Bone marrow aspirate smear.
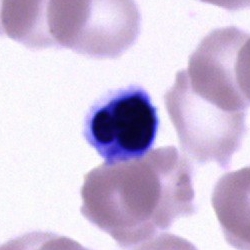Specimen: bone marrow aspirate smear.
Morphological class: unidentifiable cell.